Bone marrow smear:
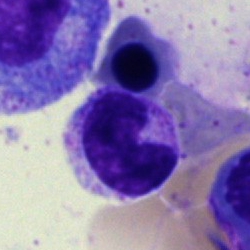

Stab cell.